Peripheral blood smear · cropped around one cell · Romanowsky stain — 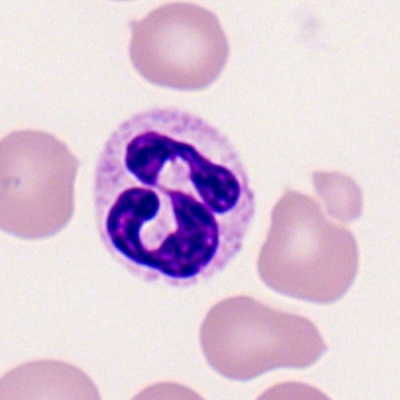Morphology → polymorphonuclear neutrophil.